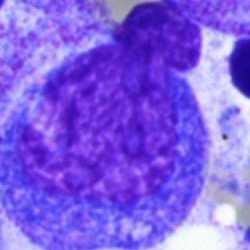

Bone marrow smear showing a promyelocyte.